Bone marrow aspirate smear · single-cell crop:
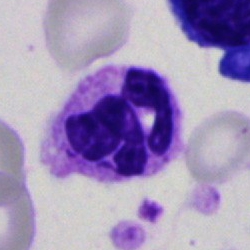

Morphology consistent with a neutrophil (segmented).